Bone marrow aspirate smear
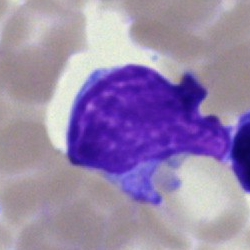
Specimen: bone marrow aspirate smear.
Classification: lymphocyte.